Bone marrow aspirate smear.
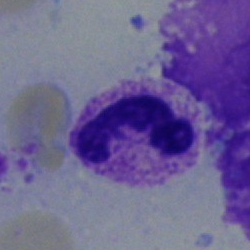

Q: What is the morphological classification of this cell?
A: This is a neutrophil (segmented).